400×400 px · peripheral blood smear · cell of interest centered in the field
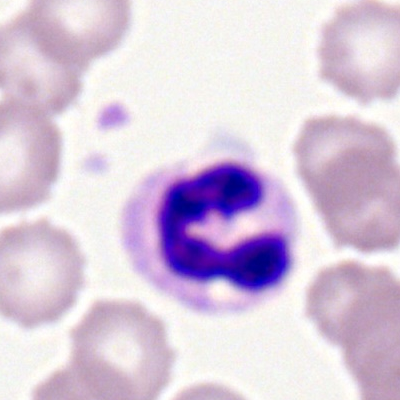

A neutrophil (segmented).